Bone marrow smear. 250 by 250 pixels:
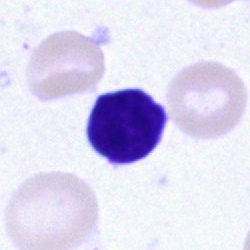Morphological class — lymphocyte.